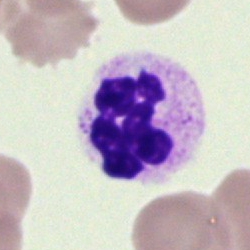
Cell type — segmented neutrophil.